Bone marrow smear:
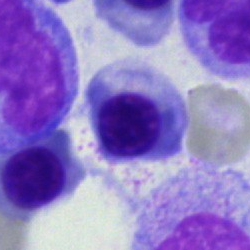

Q: Which cell type is shown here?
A: A nucleated red blood cell.